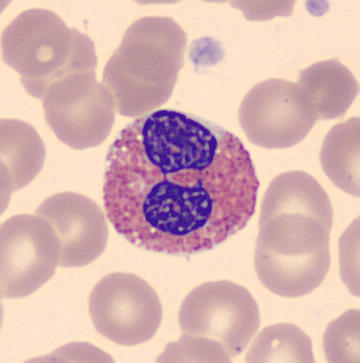

Specimen: peripheral blood smear.
Cell type: eosinophilic granulocyte.
Lineage: myeloid.
Image: MGG stain.